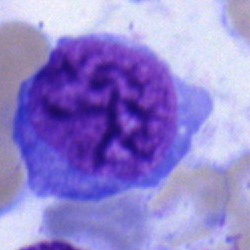A blast on a bone marrow smear.